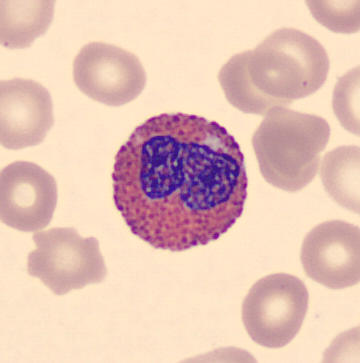
Q: What is the morphological classification of this cell?
A: It is an eosinophil.

Acquisition: Peripheral blood smear.